Bone marrow smear. Cropped around one cell:
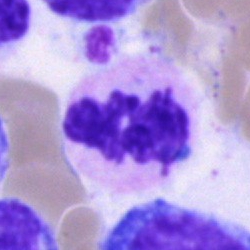 Morphology — segmented neutrophil.